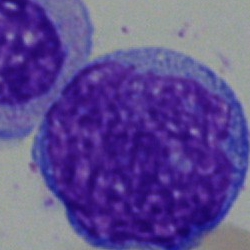

Specimen: bone marrow aspirate smear.
Cell: blast.